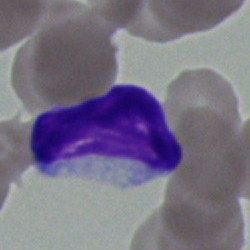Cell type = lymphocyte.